250×250 px; bone marrow aspirate smear: 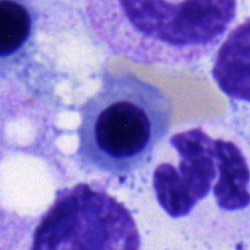The cell shown is an erythroblast.